Bone marrow aspirate smear — 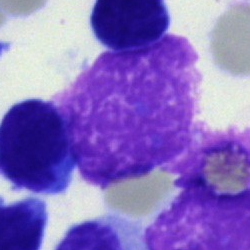Showing an artefact.